Bone marrow aspirate smear · brightfield, 40× oil-immersion objective
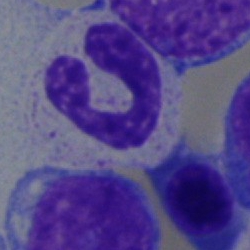Specimen: bone marrow aspirate smear.
Cell type: neutrophil (band).
Lineage: myeloid.